Bone marrow smear
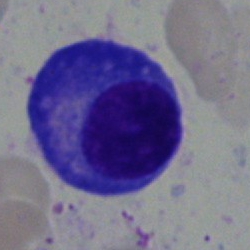Specimen: bone marrow smear.
Classification: plasma cell.
Lineage: lymphoid.